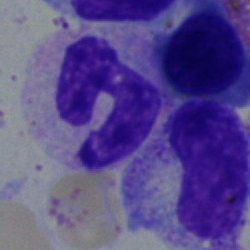 Neutrophil (segmented).